Bone marrow aspirate smear:
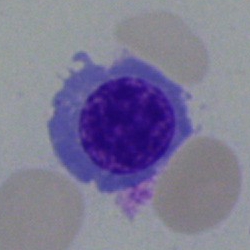The cell type is normoblast.